Bone marrow smear:
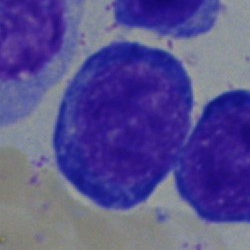

The cell is pronormoblast.